Bone marrow aspirate smear — 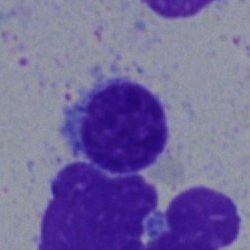

Morphology consistent with a lymphocyte.